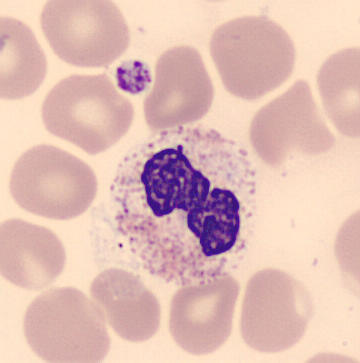

{"cell_type": "segmented neutrophil", "lineage": "myeloid"}